250 by 250 pixels; 40× objective, oil immersion; bone marrow aspirate smear:
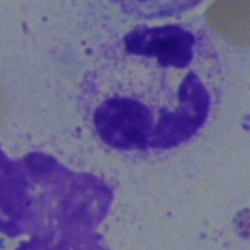
This is a segmented neutrophil.